Bone marrow aspirate smear; single-cell crop
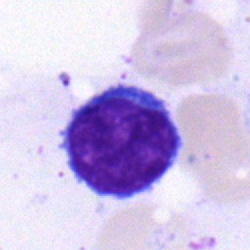Impression → lymphocyte.